250×250 px. Bone marrow smear. Cropped around one cell
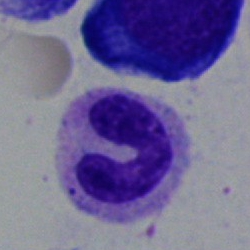 The classification is neutrophil (band).